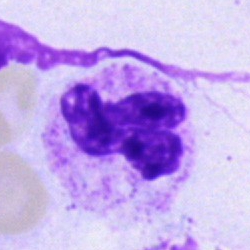

Q: Which cell type is shown here?
A: It is a polymorphonuclear neutrophil.